Bone marrow aspirate smear — 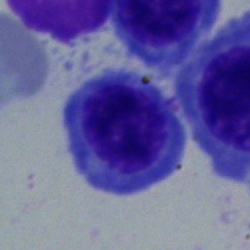
Morphology consistent with a normoblast.